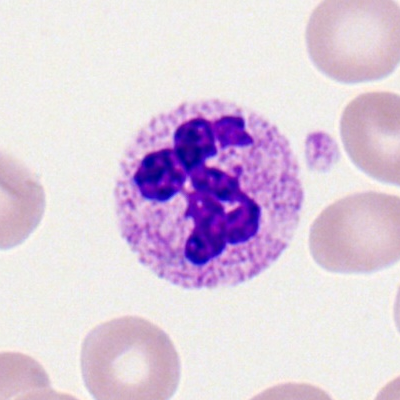
Impression — polymorphonuclear neutrophil.